Bone marrow aspirate smear:
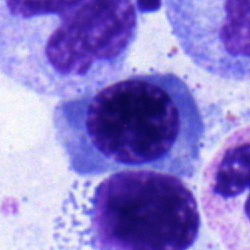 Nucleated red cell.